400×400; peripheral blood smear; Romanowsky stain.
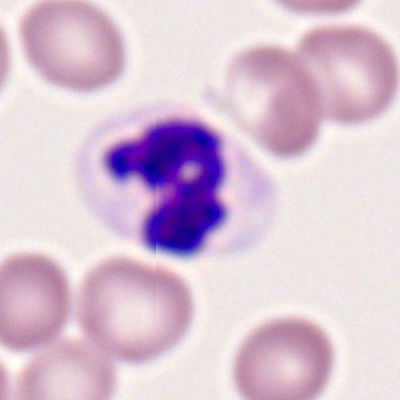
Cell type: segmented neutrophil.